Cropped around one cell. Bone marrow smear
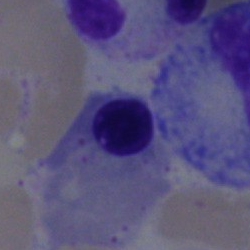 Q: What is shown here?
A: Normoblast.